40× objective, oil immersion. Bone marrow aspirate smear. 250×250:
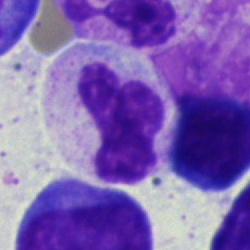

Q: What type of cell is this?
A: It is a neutrophil (segmented).